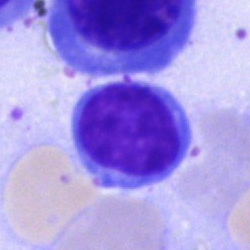
Q: What is the morphological classification of this cell?
A: This is a lymphocyte.